Peripheral blood film. 400×400 px: 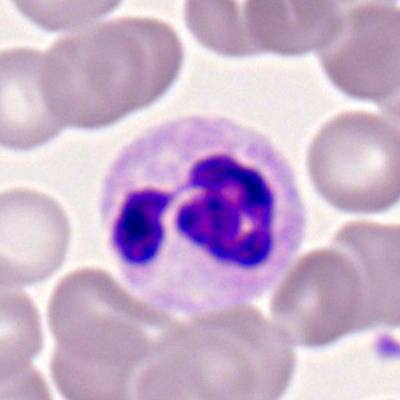 Cell type = polymorphonuclear neutrophil.